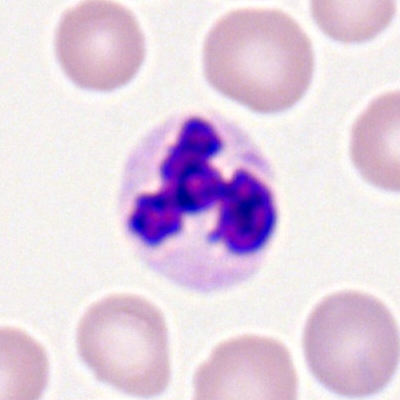
Morphology consistent with a segmented neutrophil.